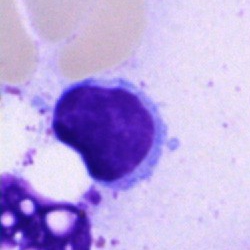 Classification — lymphocyte.